Bone marrow aspirate smear.
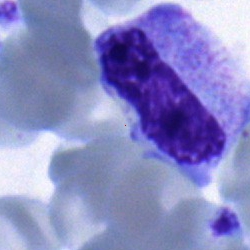 Cell at the center identified as a metamyelocyte.